May-Grünwald-Giemsa/Pappenheim stain; bone marrow smear:
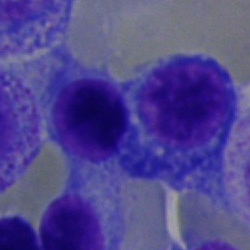
Showing a plasma cell.